Pappenheim-stained. Bone marrow smear: 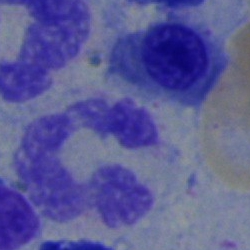
Cell — neutrophil (segmented).